Bone marrow smear. Cell of interest centered in the field.
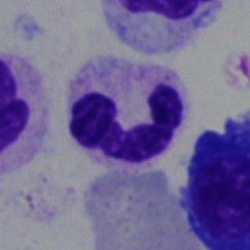The cell is segmented neutrophil.